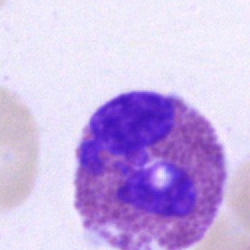

Cell type: eosinophilic granulocyte.